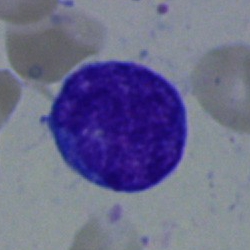Specimen: bone marrow aspirate smear.
Cell: blast.